Bone marrow aspirate smear — 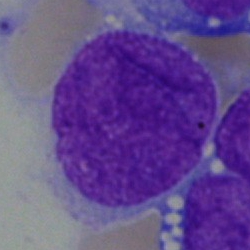 The cell shown is a blast.